Bone marrow smear. Cell of interest centered in the field:
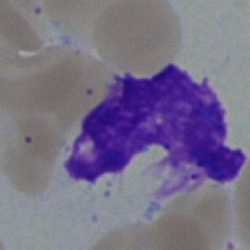Classification = artefact.